Brightfield microscopy, 40× oil immersion; bone marrow aspirate smear.
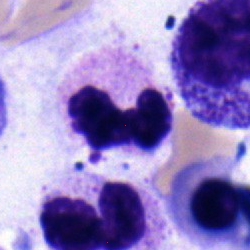Q: What cell is this?
A: This is a band-form neutrophil.